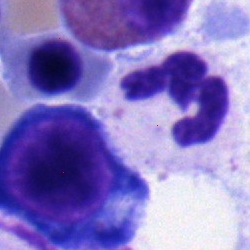 Bone marrow smear showing a segmented neutrophil.